Bone marrow aspirate smear · cropped around one cell — 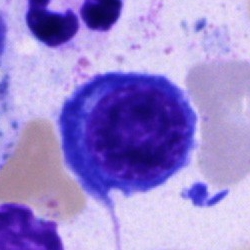 Nucleated red cell.